Cropped around one cell; bone marrow aspirate smear; image size 250×250
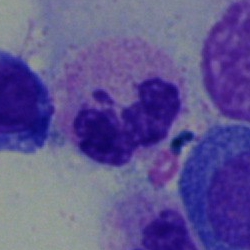Specimen: bone marrow smear.
Cell type: polymorphonuclear neutrophil.
Lineage: myeloid.